Bone marrow aspirate smear. Field centered on one cell.
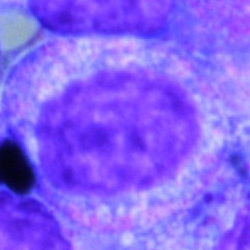 This is a myelocyte.